Cropped around one cell. Bone marrow smear
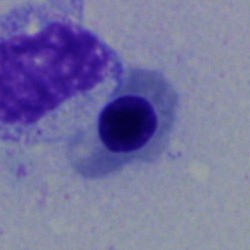
Specimen: bone marrow smear.
Cell: nucleated red cell.
Lineage: erythroid.